Bone marrow smear; May-Grünwald-Giemsa/Pappenheim stain: 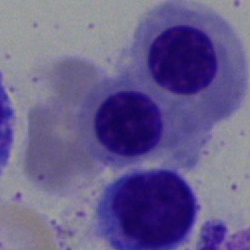Classification — normoblast.